Cell of interest centered in the field · 40× objective, oil immersion · bone marrow aspirate smear — 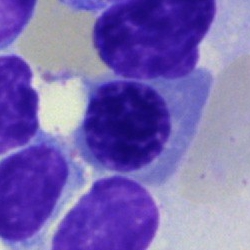Classification = erythroblast.